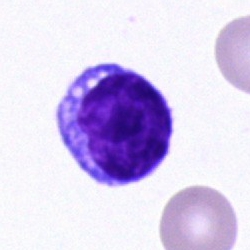

Cell type — lymphocyte.